Bone marrow smear · 40× objective, oil immersion · image size 250×250.
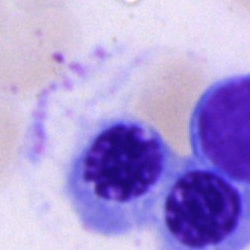

Cell type = nucleated red cell.